Bone marrow smear.
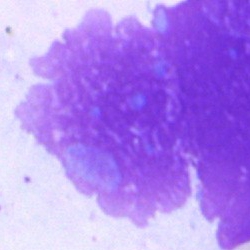
Morphological class = artefact.